Brightfield, 40× oil-immersion objective · bone marrow smear.
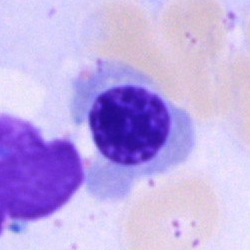

The morphological class is erythroblast.